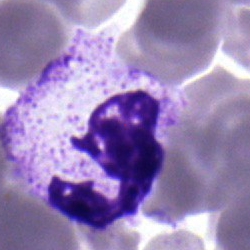

Bone marrow smear showing a polymorphonuclear neutrophil.